Bone marrow smear:
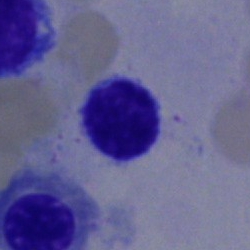 Morphology consistent with a lymphocyte.